Brightfield, 40× oil-immersion objective. 250 by 250 pixels. Bone marrow aspirate smear:
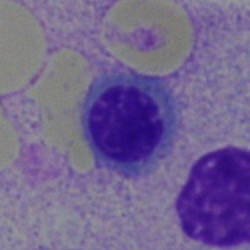

This is a nucleated red blood cell.